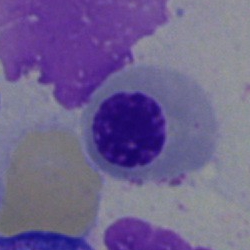
Morphological class — nucleated red cell.